Bone marrow aspirate smear
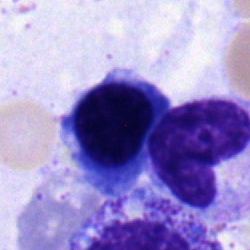

Specimen: bone marrow smear.
Classification: nucleated red cell.